Bone marrow aspirate smear.
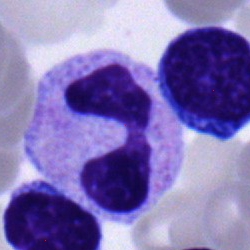Showing a segmented neutrophil.